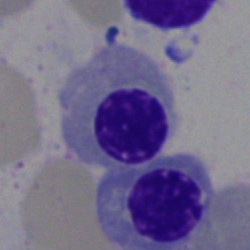 A nucleated red blood cell.